Bone marrow aspirate smear · 250×250 px.
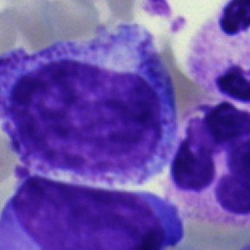

{"cell_type": "progranulocyte", "lineage": "myeloid"}